Bone marrow aspirate smear: 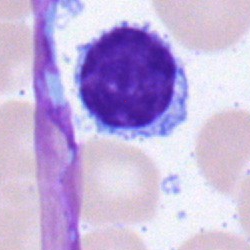

This is a lymphocyte.